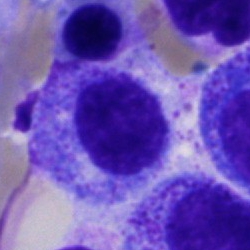Cell — myelocyte.